Bone marrow aspirate smear. 250 by 250 pixels — 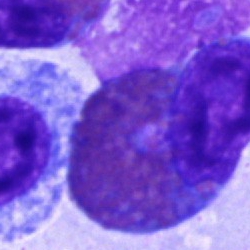Impression — eosinophilic granulocyte.